Brightfield, 40× oil-immersion objective; bone marrow aspirate smear; May-Grünwald-Giemsa stain.
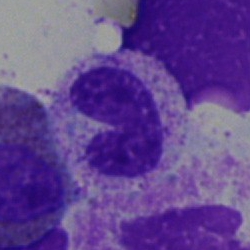Specimen: bone marrow smear.
Morphological class: neutrophil (band).